Bone marrow aspirate smear — 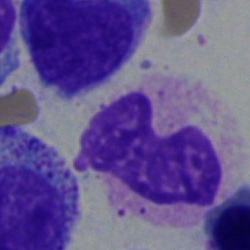
The cell shown is a neutrophil (band).